Peripheral blood film. Cell of interest centered in the field.
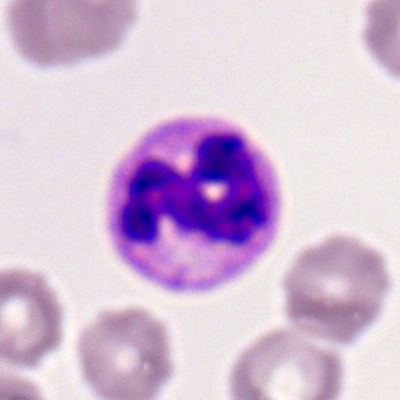

The cell type is segmented neutrophil.